Bone marrow aspirate smear
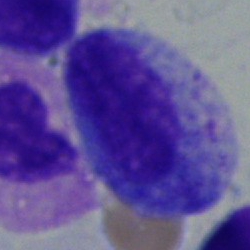 Morphology consistent with a promyelocyte.